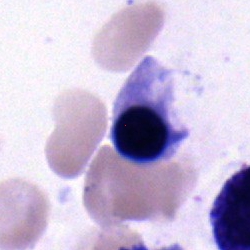
The morphological class is erythroblast.